Bone marrow aspirate smear — 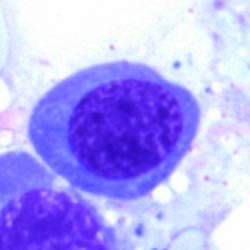
Morphology consistent with a normoblast.